Peripheral blood film: 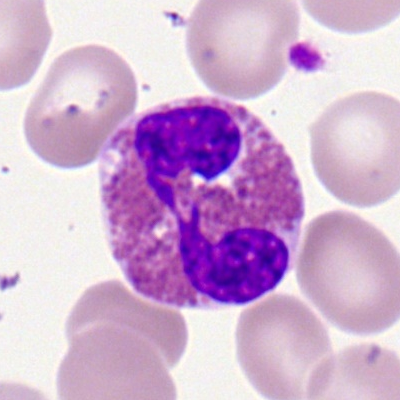
An eosinophilic granulocyte.